Peripheral blood smear: 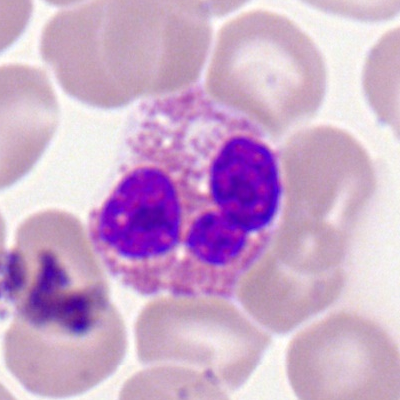Specimen: peripheral blood film.
Cell: eosinophil.
Lineage: myeloid.